40× objective, oil immersion; bone marrow aspirate smear:
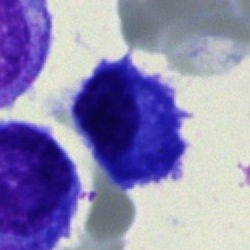
Specimen: bone marrow aspirate smear.
Morphological class: plasma cell.
Lineage: lymphoid.